Cropped around one cell; bone marrow aspirate smear — 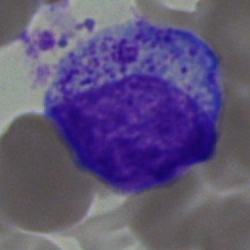
Impression → myelocyte.